Bone marrow smear. May-Grünwald-Giemsa/Pappenheim stain: 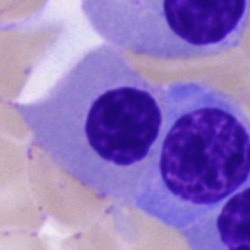

Nucleated red cell.